Bone marrow smear: 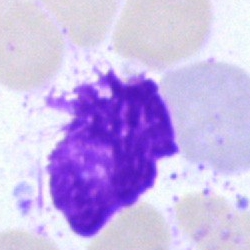
Morphology — artefact.